Bone marrow smear; MGG-stained: 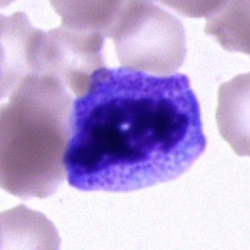

Q: What is the morphological classification of this cell?
A: Unidentifiable cell.